Bone marrow smear
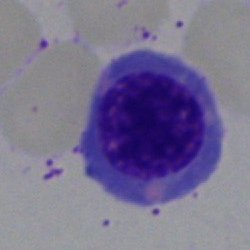
Classification = normoblast.